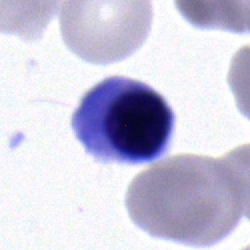 Classification = normoblast.